250×250; MGG-stained; bone marrow aspirate smear.
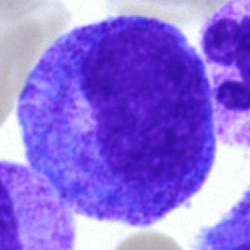

Specimen: bone marrow aspirate smear.
Classification: progranulocyte.
Lineage: myeloid.